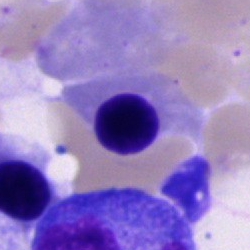

Morphology — nucleated red cell.